Bone marrow smear — 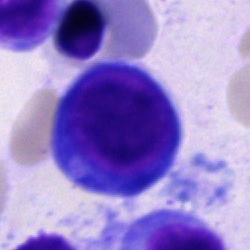

{"cell_type": "pronormoblast", "lineage": "erythroid"}